Romanowsky-type stain. 400×400 px. Peripheral blood smear.
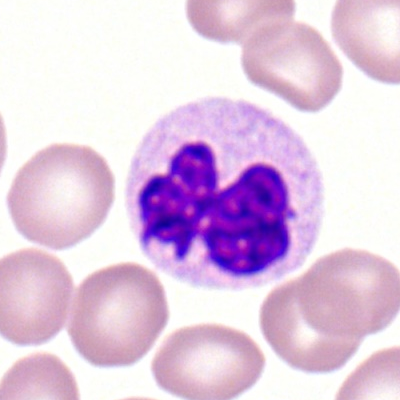
Classification — polymorphonuclear neutrophil.